Bone marrow aspirate smear. Cropped around one cell.
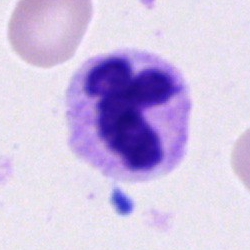

Q: What is the morphological classification of this cell?
A: A segmented neutrophil.